Peripheral blood smear. Single-cell crop:
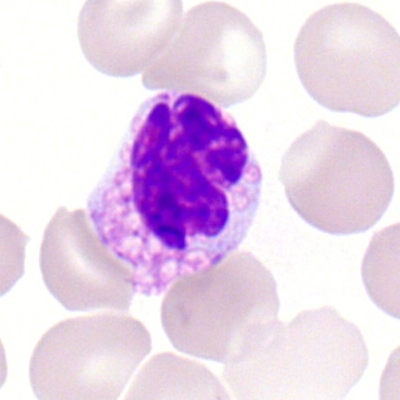 Q: What type of cell is this?
A: It is a basophil.